Bone marrow aspirate smear.
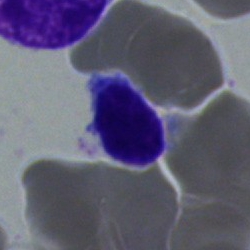

Cell at the center identified as a lymphocyte.